250 by 250 pixels; brightfield, 40× oil-immersion objective; bone marrow smear
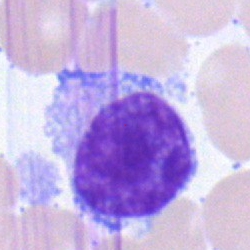 {"cell_type": "lymphocyte", "lineage": "lymphoid"}